Bone marrow smear: 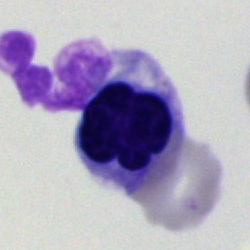 Showing a nucleated red blood cell.